Bone marrow smear · May-Grünwald-Giemsa/Pappenheim stain · field centered on one cell — 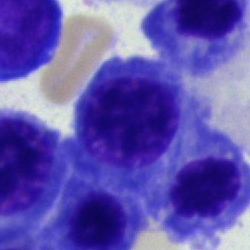{"cell_type": "erythroblast", "lineage": "erythroid"}